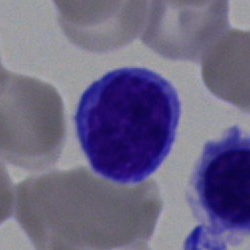
Morphology — lymphocyte.